Bone marrow smear — 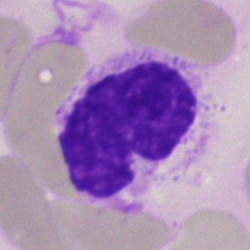 Q: What is shown here?
A: It is an artifact.